Bone marrow smear — 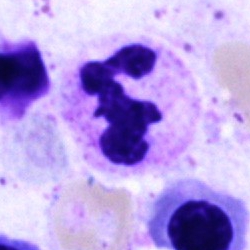Specimen: bone marrow smear.
Classification: segmented neutrophil.
Lineage: myeloid.